Bone marrow aspirate smear
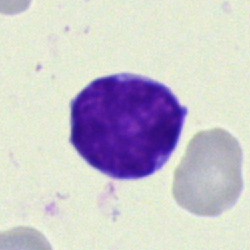
Cell at the center identified as a lymphocyte.